MGG-stained · bone marrow smear
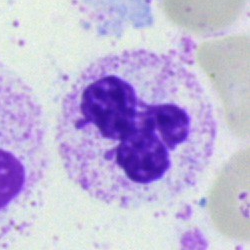 Segmented neutrophil.